Bone marrow aspirate smear. 250×250. Pappenheim-stained: 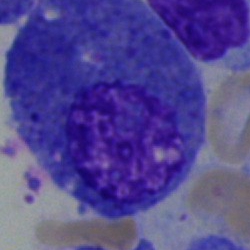Morphological class = eosinophilic granulocyte.